Bone marrow smear · field centered on one cell · May-Grünwald-Giemsa/Pappenheim stain.
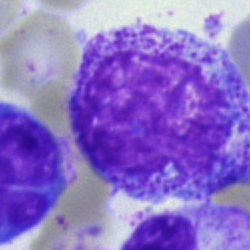 Q: What is the morphological classification of this cell?
A: A myelocyte.